Peripheral blood smear: 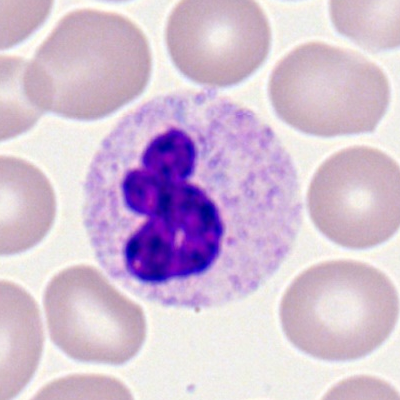 The cell type is neutrophil (segmented).